Cell of interest centered in the field · MGG-stained · bone marrow smear:
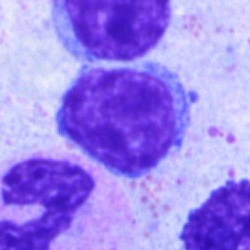

Q: What cell is this?
A: It is a lymphocyte.